Bone marrow aspirate smear: 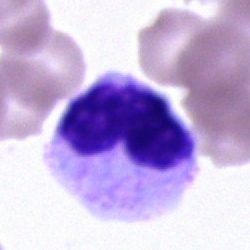
Q: What is the morphological classification of this cell?
A: It is an unidentifiable cell.